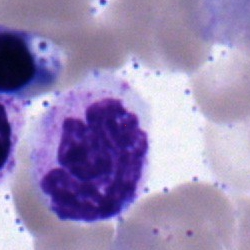
Q: What cell is this?
A: It is a polymorphonuclear neutrophil.